Bone marrow smear
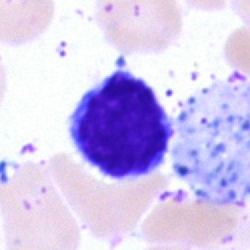Morphological class = lymphocyte.